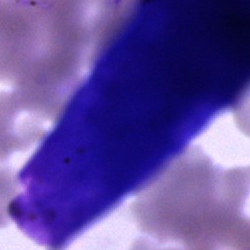 {"cell_type": "artefact"}